MGG-stained. Bone marrow aspirate smear. 250 by 250 pixels.
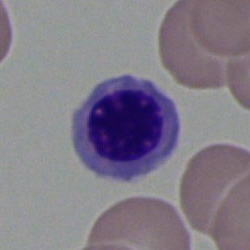

The morphological class is normoblast.